Bone marrow aspirate smear · May-Grünwald-Giemsa stain.
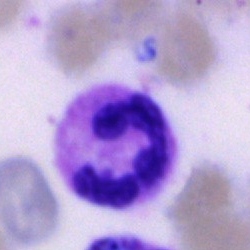

Cell at the center identified as a polymorphonuclear neutrophil.